Bone marrow aspirate smear.
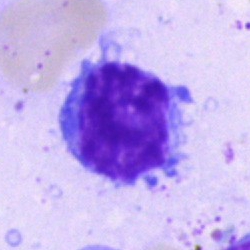The morphological class is lymphocyte.